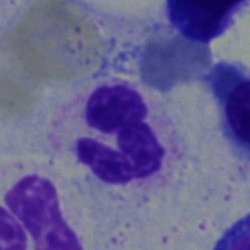Cell type: band-form neutrophil.